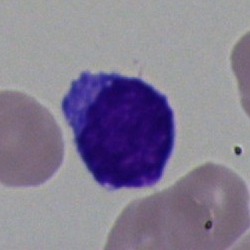

Q: What is the morphological classification of this cell?
A: A blast.